Bone marrow smear:
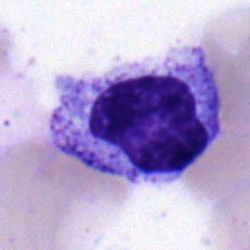
A metamyelocyte.